Bone marrow aspirate smear
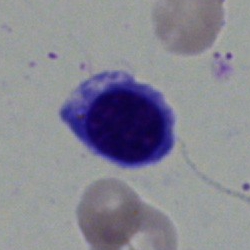
{"cell_type": "nucleated red cell", "lineage": "erythroid"}